Cropped around one cell. Bone marrow aspirate smear
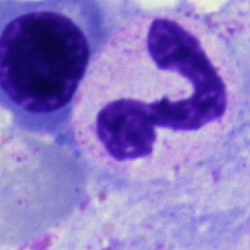Polymorphonuclear neutrophil.